Bone marrow aspirate smear:
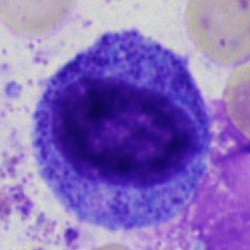

The cell type is progranulocyte.